250 by 250 pixels · MGG-stained · bone marrow smear:
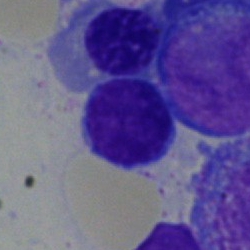

Morphological class = lymphocyte.